Bone marrow aspirate smear.
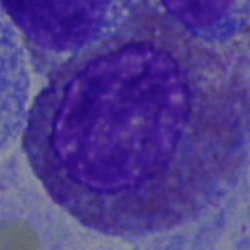
Classification = eosinophil.